Bone marrow smear
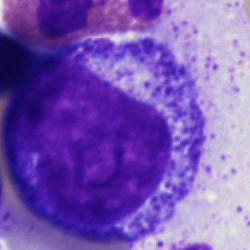 Cell at the center identified as a promyelocyte.